Peripheral blood smear:
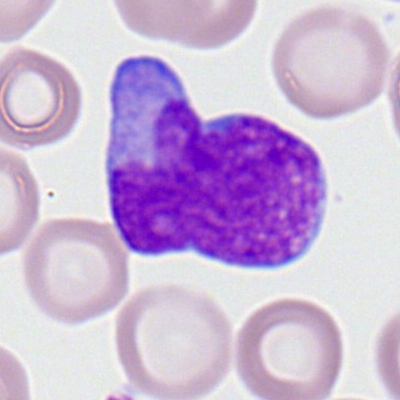

Q: Identify the cell.
A: This is a myeloid blast.